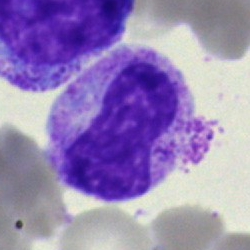

Cell type — neutrophil (band).